Bone marrow aspirate smear · 250×250.
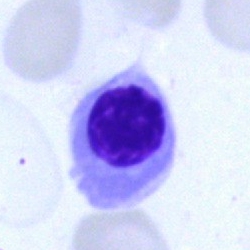Impression — nucleated red cell.